May-Grünwald-Giemsa stain · bone marrow aspirate smear — 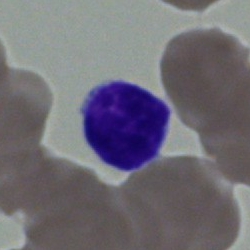
Classification = lymphocyte.